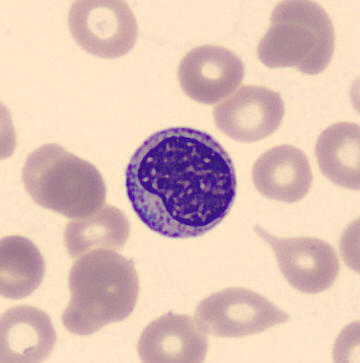Myelocyte.

Image: May Grünwald-Giemsa stain · peripheral blood smear.